Peripheral blood smear — 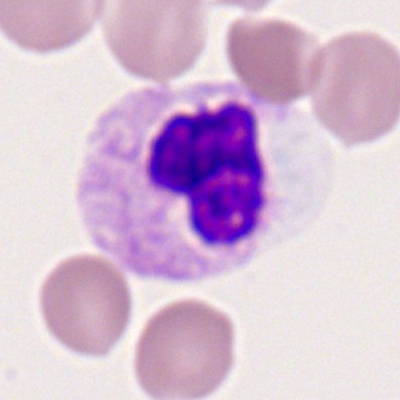
Specimen: peripheral blood film.
Cell: segmented neutrophil.
Lineage: myeloid.